Field centered on one cell; bone marrow aspirate smear; 250 by 250 pixels.
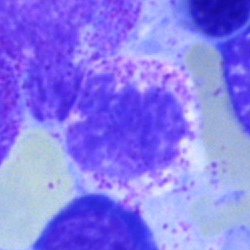Showing a neutrophil (segmented).